Bone marrow aspirate smear.
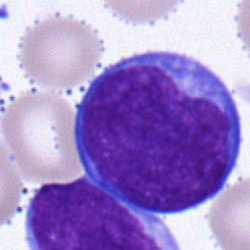 Q: What is the morphological classification of this cell?
A: It is a blast.